40× oil immersion · bone marrow aspirate smear — 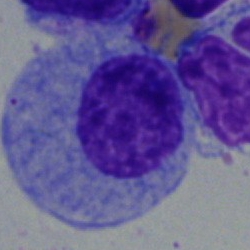Classification — progranulocyte.